Peripheral blood film — 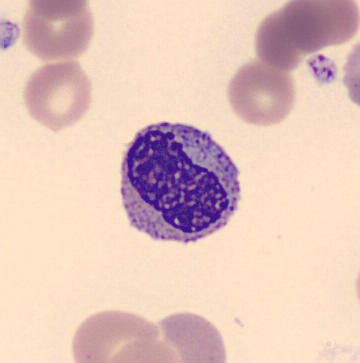
A metamyelocyte.